Bone marrow smear.
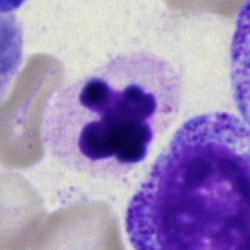
Specimen: bone marrow aspirate smear.
Cell type: segmented neutrophil.
Lineage: myeloid.